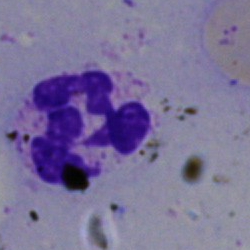Specimen: bone marrow smear.
Classification: polymorphonuclear neutrophil.